Bone marrow smear
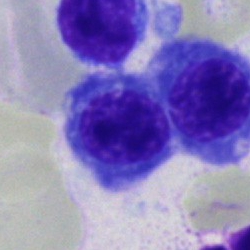Showing a normoblast.